Bone marrow aspirate smear
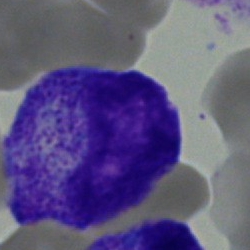 Morphological class = progranulocyte.